Bone marrow aspirate smear. Pappenheim-stained. Field centered on one cell: 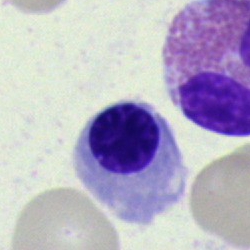 Morphology consistent with an erythroblast.